Bone marrow aspirate smear.
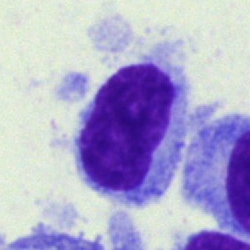Classification — hairy cell.